100× objective, oil immersion. Peripheral blood smear. Romanowsky-stained — 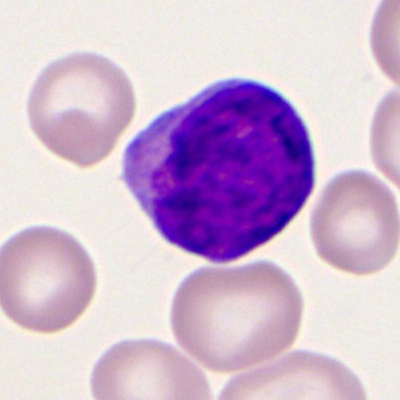 Morphological class — myeloid blast.